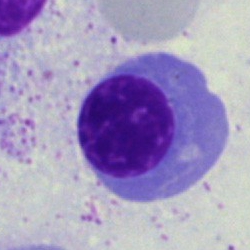

Cell type = erythroblast.